Bone marrow aspirate smear.
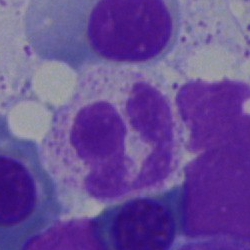
Morphological class — neutrophil (segmented).